Pappenheim-stained; bone marrow smear; 250 by 250 pixels
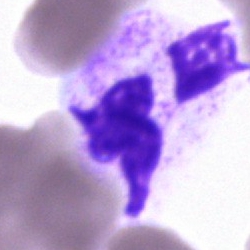 Q: Which cell type is shown here?
A: This is a segmented neutrophil.